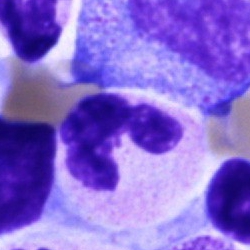Specimen: bone marrow smear.
Classification: segmented neutrophil.